Bone marrow aspirate smear: 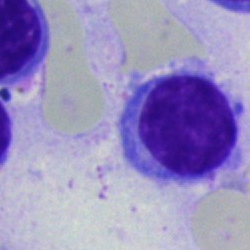

Morphological class — lymphocyte.